Bone marrow aspirate smear.
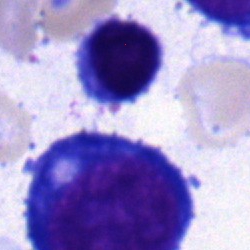 Cell at the center identified as a lymphocyte.